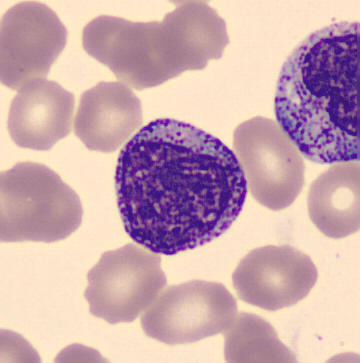 Cell type = myelocyte. Peripheral blood film.